Bone marrow smear:
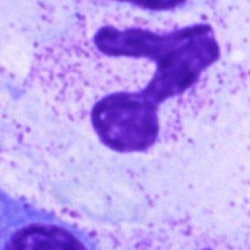

Classification — polymorphonuclear neutrophil.